Peripheral blood smear: 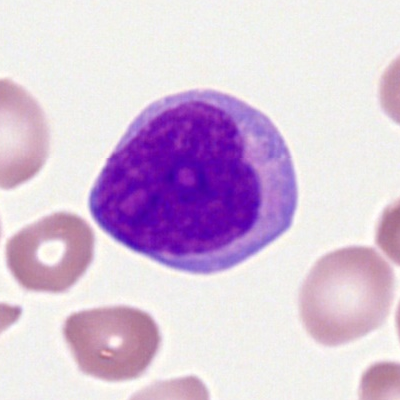Cell = myeloid blast.